Brightfield, 40× oil-immersion objective; May-Grünwald-Giemsa/Pappenheim stain; bone marrow smear:
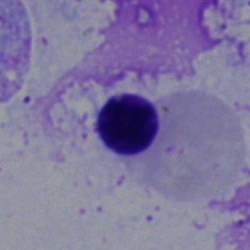
An erythroblast.